Bone marrow aspirate smear — 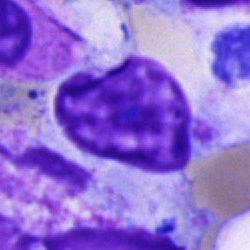 Q: What is shown here?
A: It is an artefact.